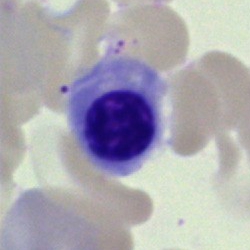{"cell_type": "nucleated red blood cell", "lineage": "erythroid"}